Peripheral blood smear · M8 digital microscope (Precipoint), 100× oil immersion: 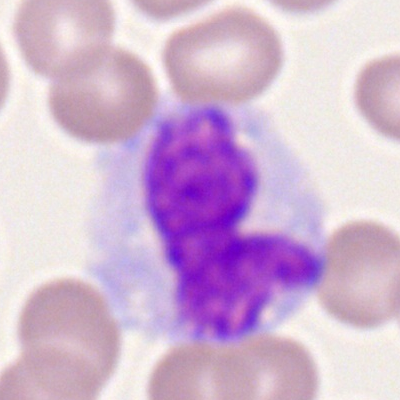 Showing a monocyte.